Bone marrow smear · MGG-stained.
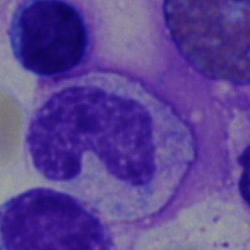This is a band neutrophil.